Single-cell crop · bone marrow smear · 250×250 px.
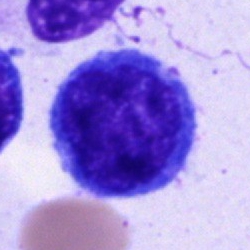 {"cell_type": "blast cell"}